250×250 px · field centered on one cell · bone marrow smear:
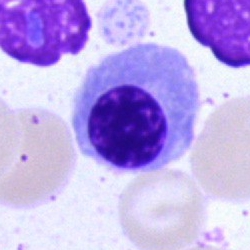

Cell = nucleated red blood cell.